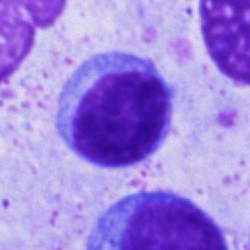
The morphological class is lymphocyte.